Bone marrow smear — 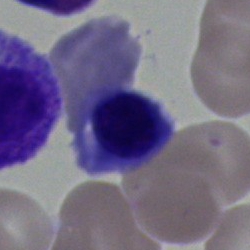
Q: What type of cell is this?
A: This is a nucleated red blood cell.